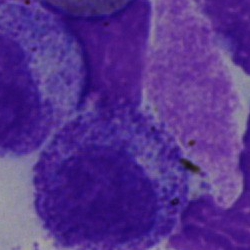Morphology → myelocyte.